Bone marrow smear: 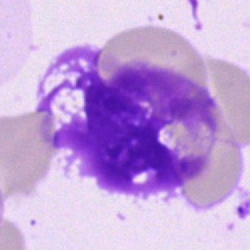
Q: What is shown here?
A: An artefact.